Bone marrow aspirate smear: 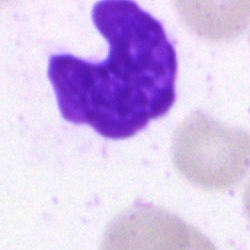
Q: What is shown here?
A: It is an artifact.